Single-cell crop. Image size 250×250. Bone marrow smear: 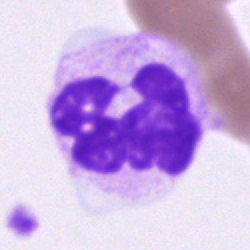Q: What is the morphological classification of this cell?
A: A polymorphonuclear neutrophil.